Cell of interest centered in the field; bone marrow smear.
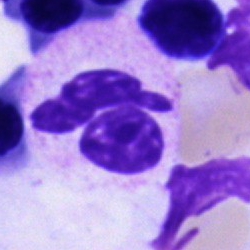 Cell: segmented neutrophil.